Bone marrow smear; Pappenheim-stained:
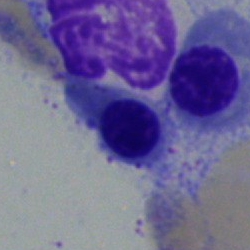 The cell type is nucleated red cell.